250×250; bone marrow aspirate smear; Pappenheim-stained:
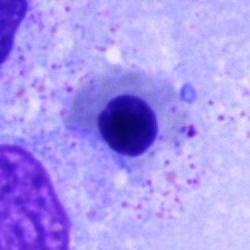 This is a nucleated red blood cell.